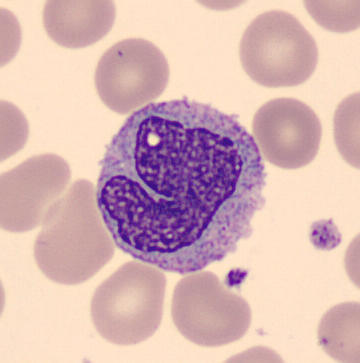Image: CellaVision DM96 digital cell image. Specimen: peripheral blood smear.
Cell type: monocyte.
Lineage: myeloid.